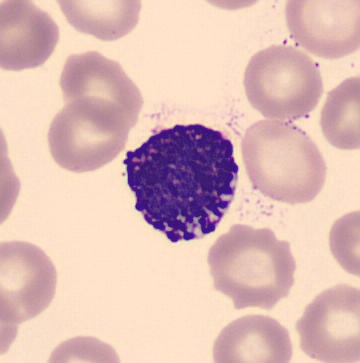
Acquisition: Peripheral blood film.
Morphology → basophilic granulocyte.